Bone marrow aspirate smear — 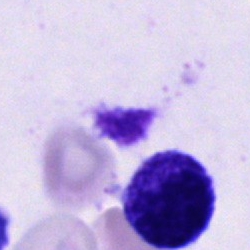
{"cell_type": "artifact"}